Cropped around one cell; peripheral blood smear; Romanowsky-type stain: 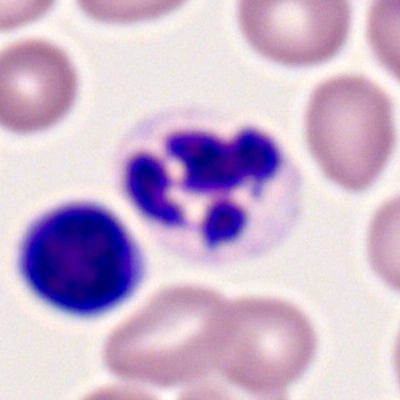

A segmented neutrophil.